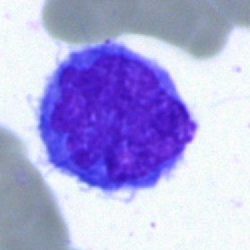

Blast cell.